Bone marrow smear; May-Grünwald-Giemsa stain:
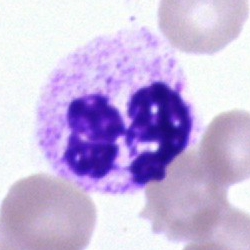

Q: Which cell type is shown here?
A: A segmented neutrophil.